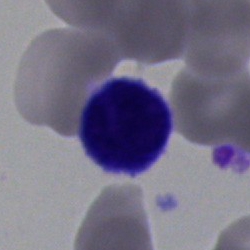

Morphological class: lymphocyte.